Image size 250×250. Bone marrow aspirate smear.
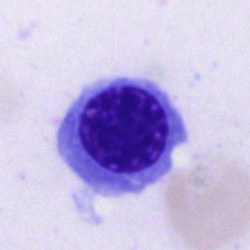
The cell type is erythroblast.